Bone marrow aspirate smear:
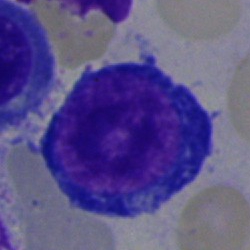Morphology consistent with a proerythroblast.